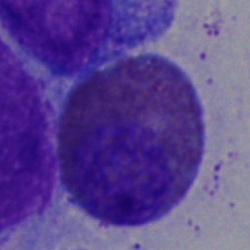The cell is eosinophilic granulocyte.